Bone marrow smear:
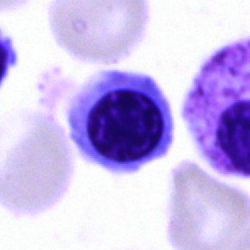Morphological class — erythroblast.